Bone marrow aspirate smear; cell of interest centered in the field.
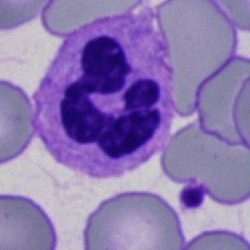Specimen: bone marrow aspirate smear.
Cell: segmented neutrophil.
Lineage: myeloid.